MGG-stained. Bone marrow aspirate smear. 250×250: 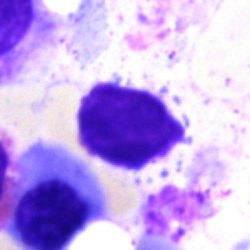

This is an artefact.